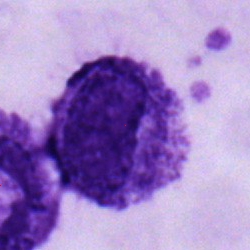Morphology → segmented neutrophil.